Bone marrow smear:
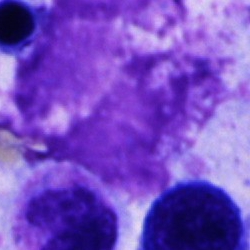The cell shown is an artifact.